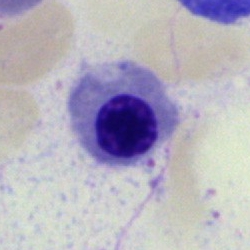

Q: What is shown here?
A: This is an erythroblast.